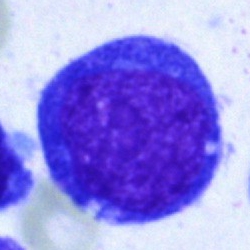

This is a blast.